Bone marrow smear. May-Grünwald-Giemsa/Pappenheim stain — 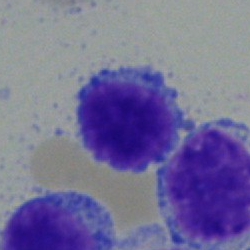
Showing a lymphocyte.